Bone marrow aspirate smear. Brightfield, 40× oil-immersion objective.
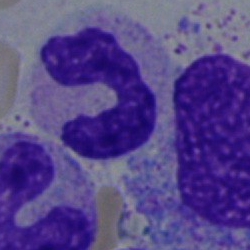

Specimen: bone marrow aspirate smear.
Cell: band neutrophil.
Lineage: myeloid.